Bone marrow smear; single-cell crop — 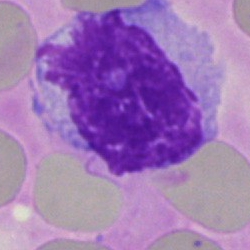 Morphological class — artefact.